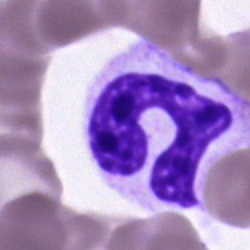Showing a stab cell.